250 by 250 pixels. Bone marrow smear. Brightfield, 40× oil-immersion objective — 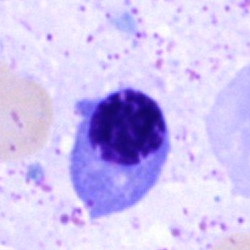

Q: What is shown here?
A: This is a normoblast.